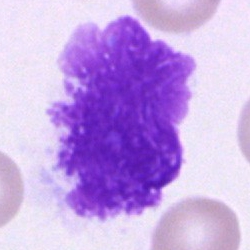

Specimen: bone marrow aspirate smear.
Cell: artefact.